Bone marrow aspirate smear — 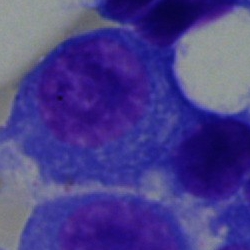
Morphology → plasmacyte.